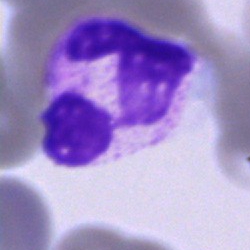

The cell shown is a polymorphonuclear neutrophil.